Bone marrow smear. Single-cell crop
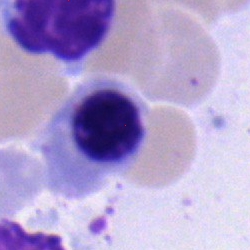 This is a nucleated red blood cell.